Bone marrow smear — 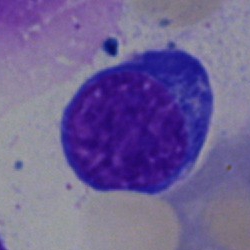Classification: erythroblast.